Peripheral blood smear. Romanowsky-stained — 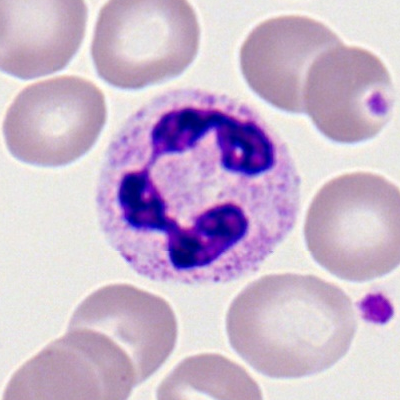

Morphology consistent with a segmented neutrophil.